Pappenheim-stained; bone marrow aspirate smear; field centered on one cell
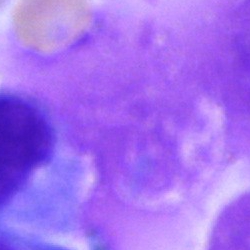
The cell is artifact.